Brightfield microscopy, 40× oil immersion · bone marrow aspirate smear · 250×250 px: 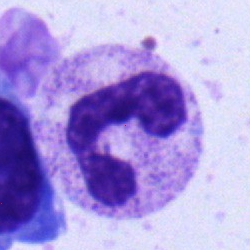

Classification = polymorphonuclear neutrophil.